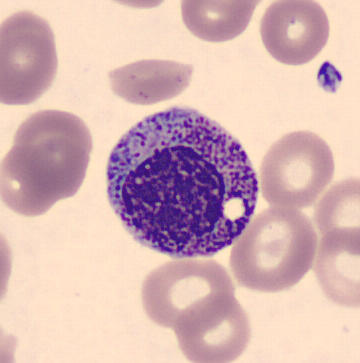

Specimen: peripheral blood film.
Cell: myelocyte.